Image size 250×250; bone marrow smear; May-Grünwald-Giemsa/Pappenheim stain:
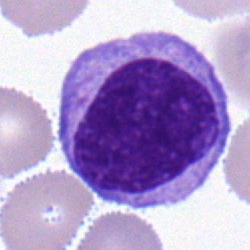Showing a lymphocyte.